Bone marrow aspirate smear
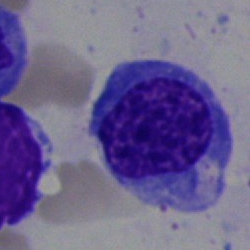

Morphological class — erythroblast.